Bone marrow smear:
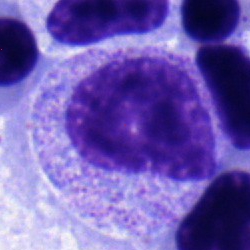 The classification is myelocyte.